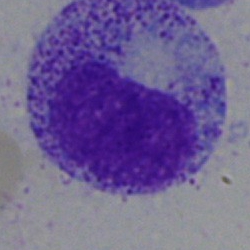
Specimen: bone marrow smear.
Cell: myelocyte.
Lineage: myeloid.